Cropped around one cell · bone marrow smear.
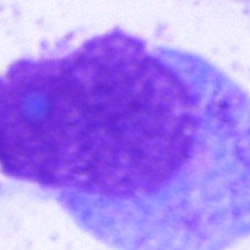
The cell shown is an artefact.